Bone marrow smear
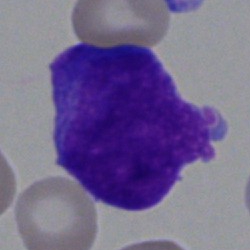Specimen: bone marrow aspirate smear.
Cell: blast.